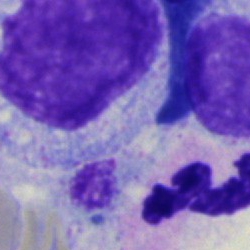
Showing a promyelocyte.